Bone marrow aspirate smear:
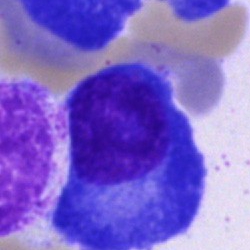 Classification — plasmacyte.